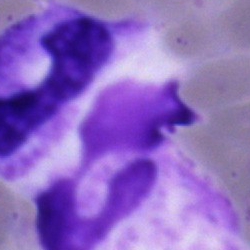Bone marrow smear showing an artifact.